Bone marrow smear.
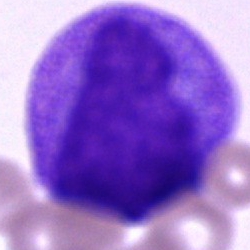A promyelocyte.